250 by 250 pixels; bone marrow aspirate smear; brightfield, 40× oil-immersion objective.
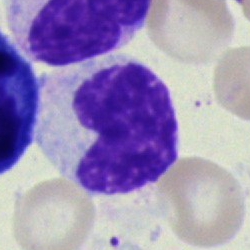

A stab cell.